Bone marrow smear:
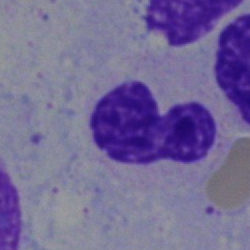 The cell shown is a band neutrophil.